Peripheral blood film · 400 by 400 pixels · 100× objective, oil immersion: 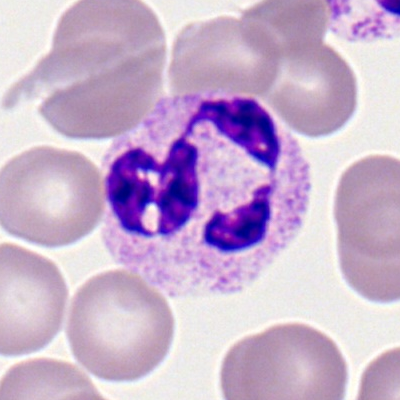
Showing a neutrophil (segmented).